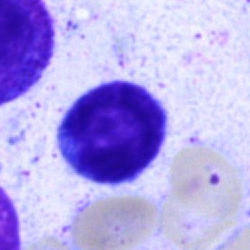

{"cell_type": "lymphocyte"}